Bone marrow aspirate smear:
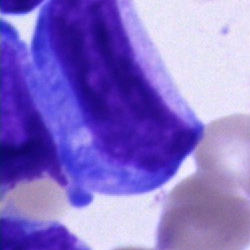 Q: Identify the cell.
A: Blast.